Bone marrow aspirate smear; 250×250
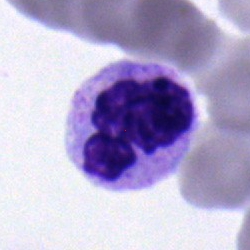 This is a neutrophil (segmented).